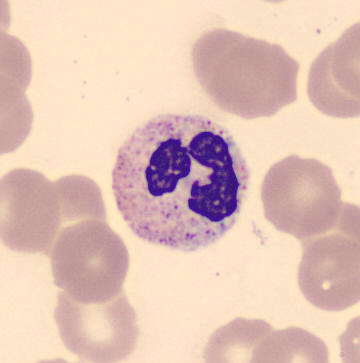
Peripheral blood film; field centered on one cell; image size 360×363.

Neutrophil (segmented).